Field centered on one cell. Bone marrow aspirate smear: 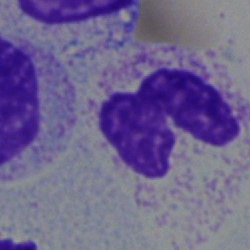

Q: Identify the cell.
A: A polymorphonuclear neutrophil.